Bone marrow smear; brightfield, 40× oil-immersion objective:
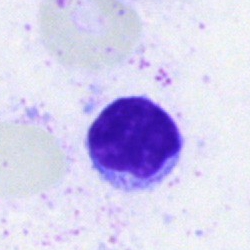 {"cell_type": "lymphocyte"}